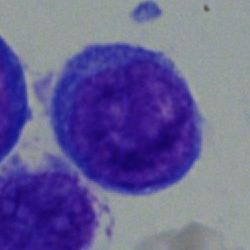

Cell — blast cell.